Bone marrow aspirate smear: 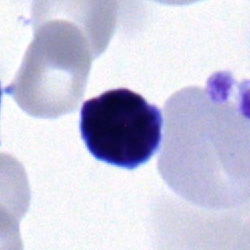Impression — lymphocyte.